Cropped around one cell; peripheral blood smear.
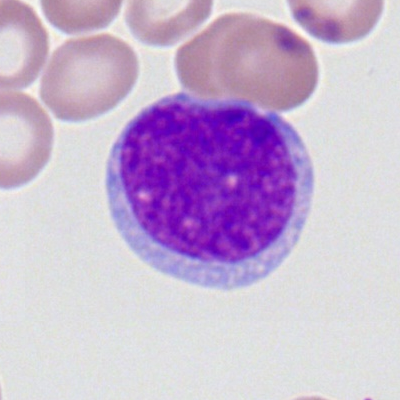
Specimen: peripheral blood smear.
Classification: myeloid blast.
Lineage: myeloid.